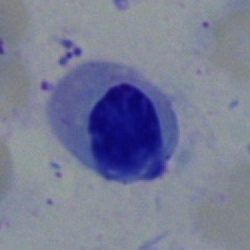 Single-cell crop from a bone marrow smear: normoblast.